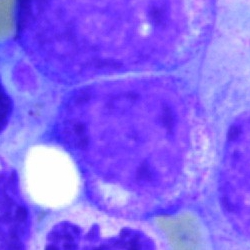

The cell type is myelocyte.